Bone marrow aspirate smear. Image size 250×250
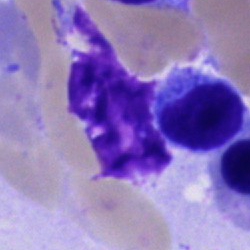 The cell shown is a lymphocyte.